Bone marrow smear; May-Grünwald-Giemsa stain:
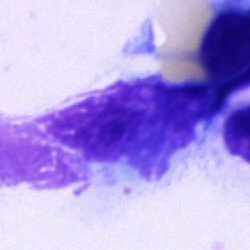Cell at the center identified as an artifact.